250×250 px · bone marrow aspirate smear: 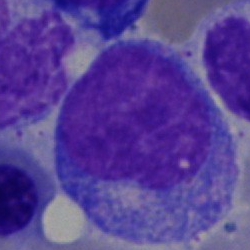 Specimen: bone marrow smear.
Morphological class: progranulocyte.